Bone marrow aspirate smear
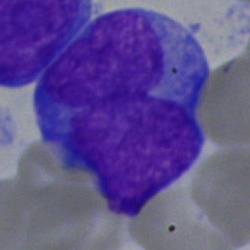Blast.